Bone marrow aspirate smear. MGG-stained. Cell of interest centered in the field — 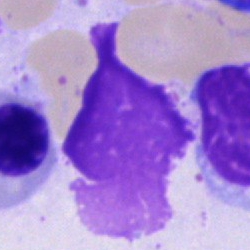 Morphology consistent with an artefact.